Peripheral blood smear. 100× objective, oil immersion:
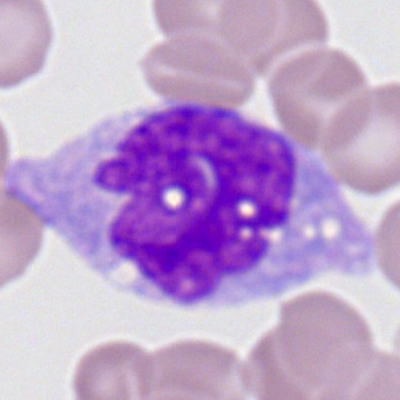A monocyte.